Bone marrow smear · MGG-stained
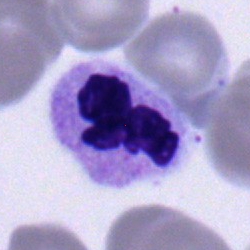Q: What cell is this?
A: A neutrophil (segmented).